Bone marrow smear: 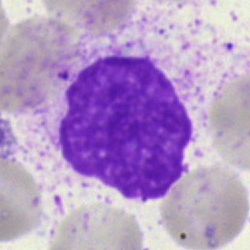 Morphological class = myelocyte.